Bone marrow smear; field centered on one cell: 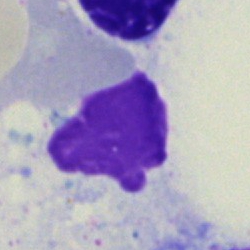
Specimen: bone marrow aspirate smear.
Cell type: artefact.